Cropped around one cell. Bone marrow aspirate smear. MGG-stained — 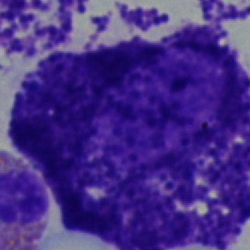Cell — other cell.